Bone marrow smear
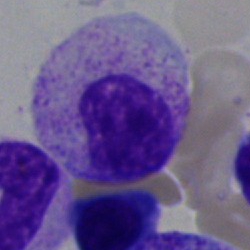
Metamyelocyte.